Bone marrow smear; brightfield, 40× oil-immersion objective: 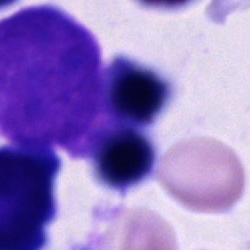
Impression — unidentifiable cell.